Bone marrow aspirate smear
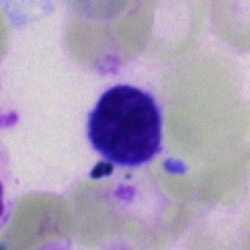

The cell type is lymphocyte.